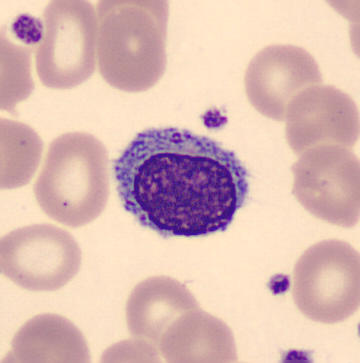 Q: What cell is this?
A: Lymphocyte.